250×250 · bone marrow aspirate smear.
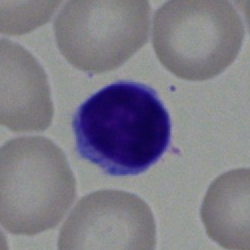

Specimen: bone marrow smear.
Morphological class: lymphocyte.